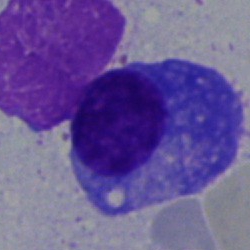Impression — plasma cell.